Bone marrow aspirate smear
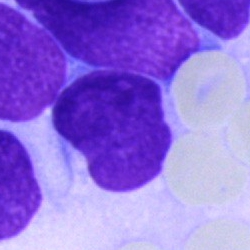
Impression → blast.